Bone marrow aspirate smear: 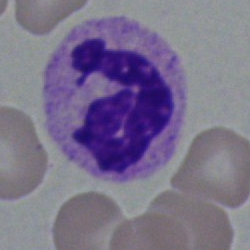
The classification is segmented neutrophil.